Bone marrow smear.
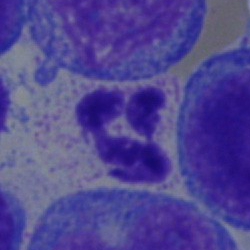

Morphology — polymorphonuclear neutrophil.